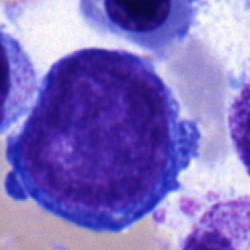 Morphology — pronormoblast.